Bone marrow aspirate smear: 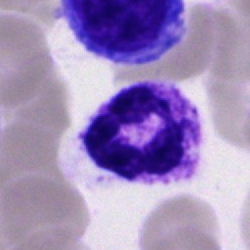Cell at the center identified as a neutrophil (segmented).